Cell of interest centered in the field. Bone marrow aspirate smear — 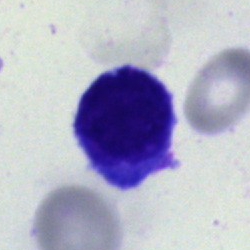

Morphology consistent with a blast.